Bone marrow aspirate smear; 40× objective, oil immersion — 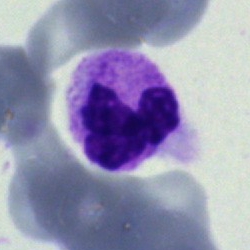 Classification: neutrophil (segmented).